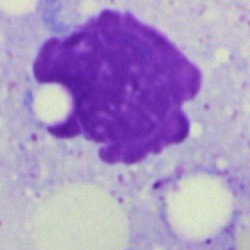 Morphology consistent with an artefact.